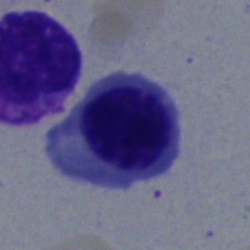Specimen: bone marrow aspirate smear.
Classification: nucleated red cell.
Lineage: erythroid.